40× oil immersion. 250×250. Bone marrow smear — 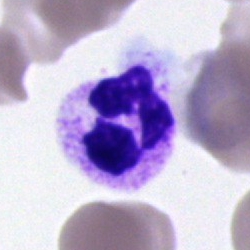Q: What cell is this?
A: It is a polymorphonuclear neutrophil.